Bone marrow aspirate smear · brightfield, 40× oil-immersion objective · MGG-stained: 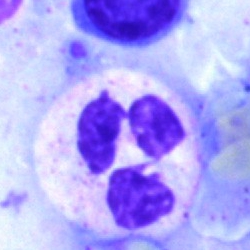

Q: What is the morphological classification of this cell?
A: This is a neutrophil (segmented).